250×250 px; 40× objective, oil immersion; bone marrow aspirate smear
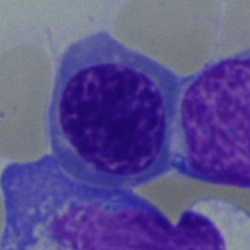
Morphology consistent with a nucleated red cell.